Image size 250×250 · bone marrow aspirate smear:
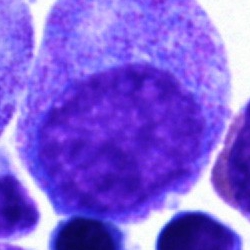Cell at the center identified as a promyelocyte.